Bone marrow aspirate smear · cropped around one cell
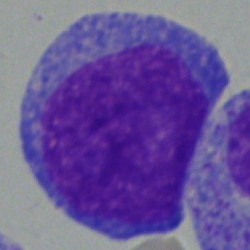 Specimen: bone marrow aspirate smear.
Cell: blast cell.